Bone marrow aspirate smear: 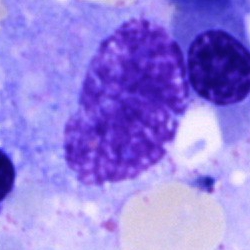The morphological class is artefact.